Bone marrow aspirate smear — 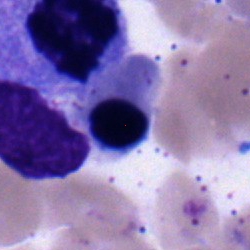{"cell_type": "nucleated red blood cell"}